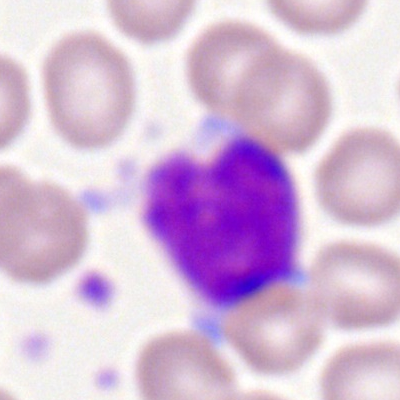 Single-cell crop from a peripheral blood smear: lymphocyte.